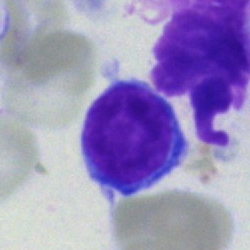

{"cell_type": "lymphocyte"}